Bone marrow smear. May-Grünwald-Giemsa stain. Single-cell crop.
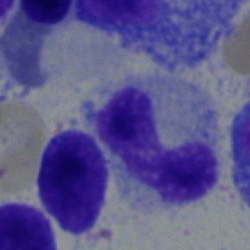
Morphological class = neutrophil (band).